Bone marrow smear
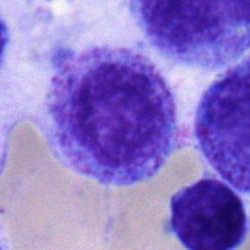Cell = myelocyte.